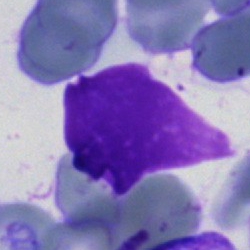 Q: What is shown here?
A: It is an artefact.